Bone marrow smear
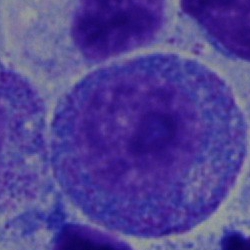 {"cell_type": "progranulocyte", "lineage": "myeloid"}